Peripheral blood smear. Field centered on one cell.
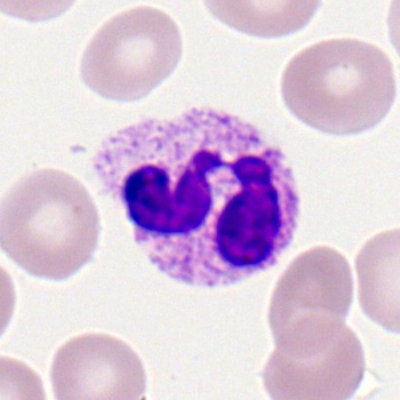Morphological class: neutrophil (segmented).